Peripheral blood smear
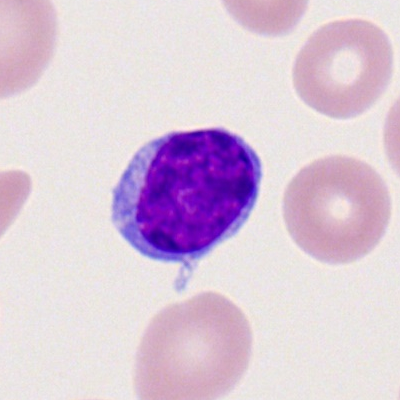 The morphological class is lymphocyte.